Bone marrow aspirate smear.
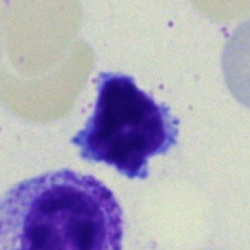
The morphological class is lymphocyte.